May-Grünwald-Giemsa stain. Bone marrow smear: 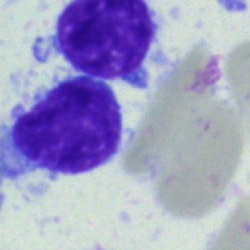Specimen: bone marrow aspirate smear.
Cell: lymphocyte.
Lineage: lymphoid.